250×250 px · bone marrow smear · single-cell crop
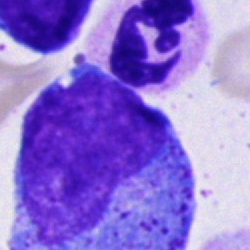 Classification = progranulocyte.